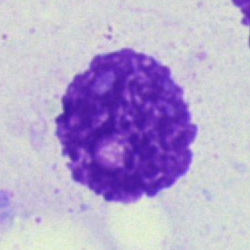
Specimen: bone marrow aspirate smear.
Morphological class: artifact.